May-Grünwald-Giemsa/Pappenheim stain · bone marrow smear — 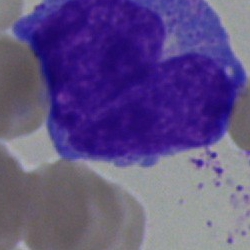
The cell is promyelocyte.